Cell of interest centered in the field. Bone marrow aspirate smear:
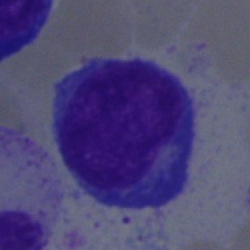
The classification is proerythroblast.